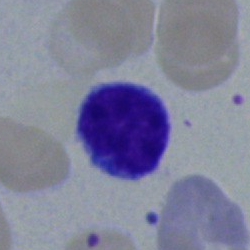
Specimen: bone marrow aspirate smear.
Cell: lymphocyte.